Bone marrow aspirate smear.
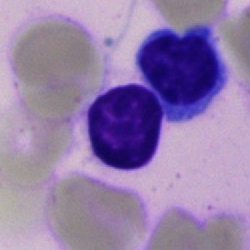Impression — artefact.